Bone marrow aspirate smear · cell of interest centered in the field
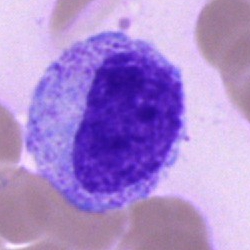

Q: What type of cell is this?
A: Myelocyte.